Bone marrow aspirate smear:
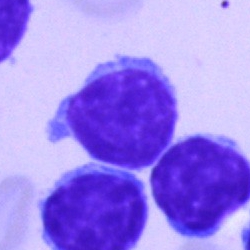 Specimen: bone marrow smear.
Classification: lymphocyte.
Lineage: lymphoid.